Bone marrow aspirate smear: 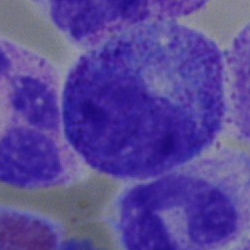A progranulocyte.